Bone marrow aspirate smear:
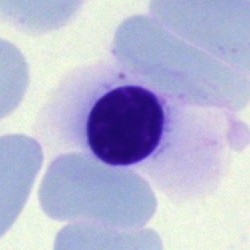Morphology consistent with an artefact.